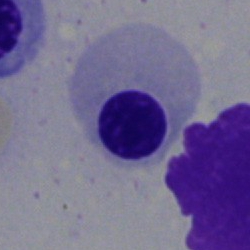Specimen: bone marrow aspirate smear.
Classification: normoblast.